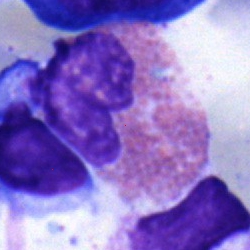

{"cell_type": "eosinophilic granulocyte"}